Brightfield microscopy, 40× oil immersion · bone marrow aspirate smear · image size 250×250 — 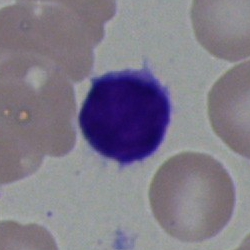Showing a lymphocyte.